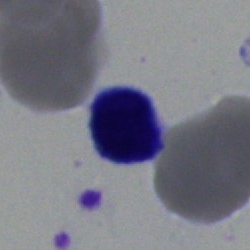

Classification: lymphocyte.